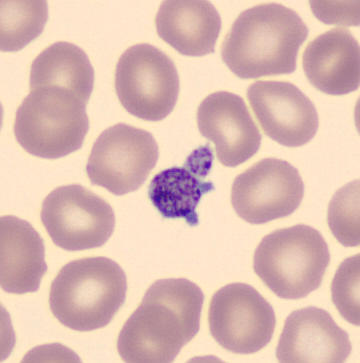Acquisition: Peripheral blood smear.
Q: What is shown here?
A: A platelet.